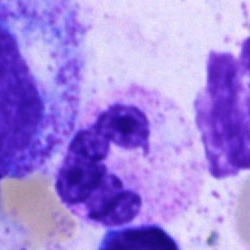
Showing a segmented neutrophil.